250 by 250 pixels · bone marrow aspirate smear.
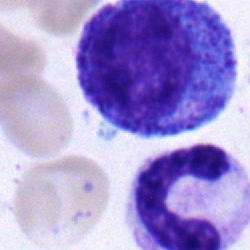

Cell at the center identified as a progranulocyte.